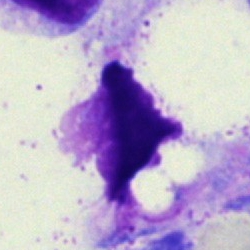Q: What is shown here?
A: This is an artifact.